250×250 px. 40× objective, oil immersion. Bone marrow aspirate smear
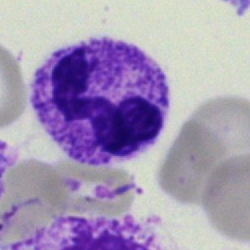
Cell at the center identified as a neutrophil (segmented).